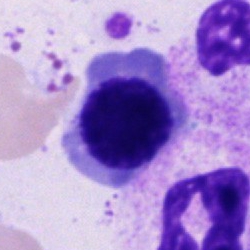

Cell: nucleated red cell.